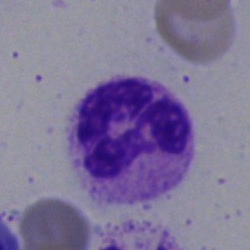
Morphology → neutrophil (segmented).